Bone marrow smear.
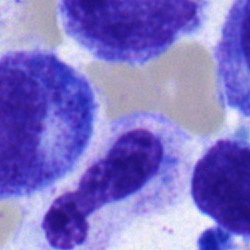

A stab cell.